Bone marrow aspirate smear.
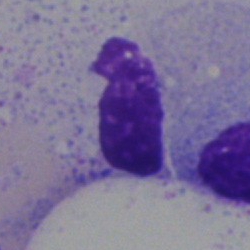

Impression — artefact.